Bone marrow aspirate smear · image size 250×250 — 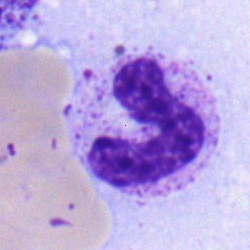The cell is stab cell.